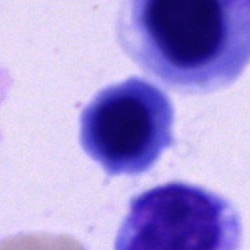Morphology — lymphocyte.